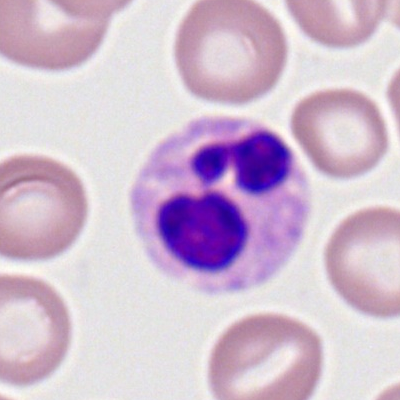Specimen: peripheral blood smear.
Cell type: neutrophil (segmented).